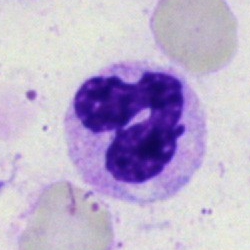 Showing a segmented neutrophil.